Bone marrow aspirate smear. May-Grünwald-Giemsa stain. Single-cell crop.
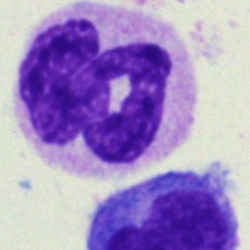Morphological class = neutrophil (segmented).